Bone marrow aspirate smear.
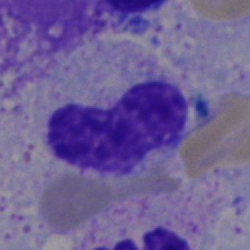 Cell: stab cell.